Bone marrow aspirate smear. Cell of interest centered in the field: 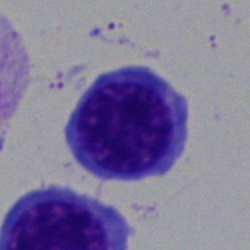Morphological class — nucleated red cell.